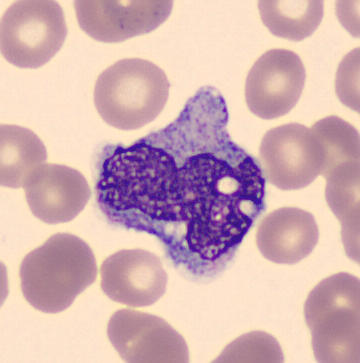

Peripheral blood film. MGG stain. 360×363 px.

Cell type = monocyte.